Bone marrow smear — 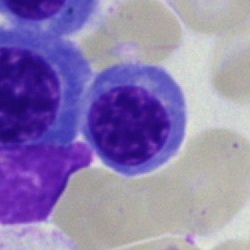
Specimen: bone marrow smear.
Classification: erythroblast.
Lineage: erythroid.